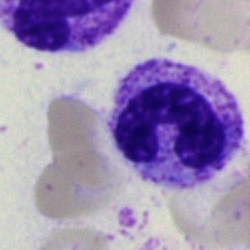 A band-form neutrophil.